Cell of interest centered in the field. Bone marrow smear:
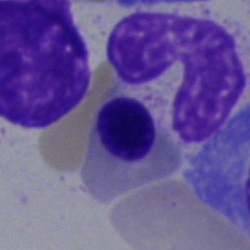 Morphology → erythroblast.